250 by 250 pixels · bone marrow smear: 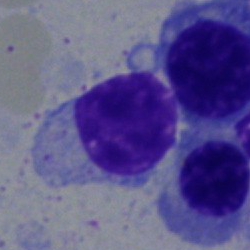 The classification is lymphocyte.